Bone marrow smear: 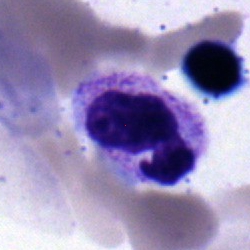

Segmented neutrophil.